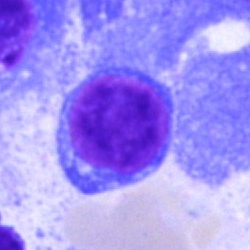Cell = lymphocyte.